Bone marrow aspirate smear: 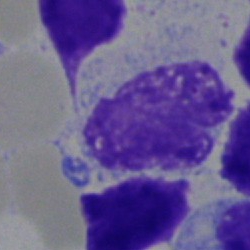 This is an artifact.